Bone marrow smear: 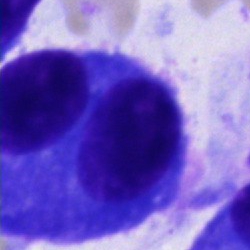
Showing a plasma cell.